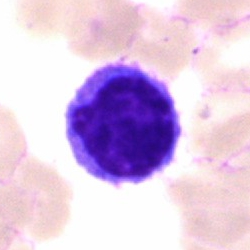
Cell type = lymphocyte.